Bone marrow smear. Cropped around one cell. Pappenheim-stained — 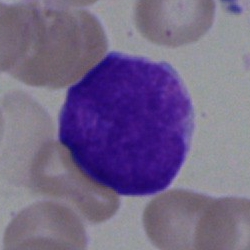 This is a blast.